Bone marrow aspirate smear: 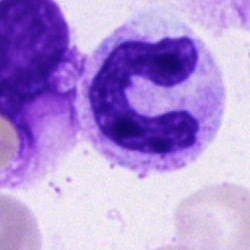

Specimen: bone marrow smear.
Classification: stab cell.
Lineage: myeloid.